Bone marrow aspirate smear — 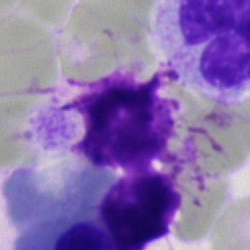 Morphological class: artefact.